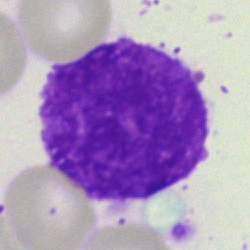

Specimen: bone marrow aspirate smear.
Cell: artefact.